Peripheral blood smear: 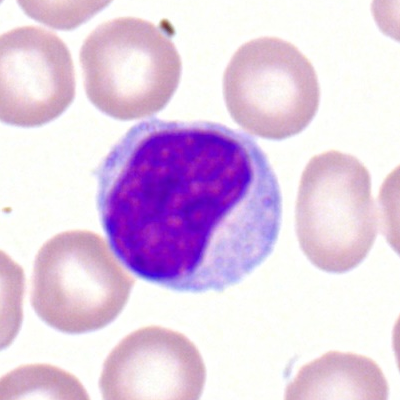

Specimen: peripheral blood film.
Cell: typical lymphocyte.